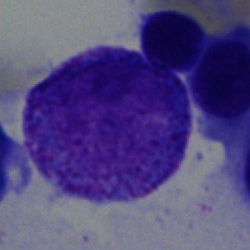
Q: What type of cell is this?
A: This is a promyelocyte.